Bone marrow smear: 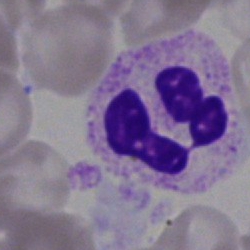 A polymorphonuclear neutrophil.